Peripheral blood film — 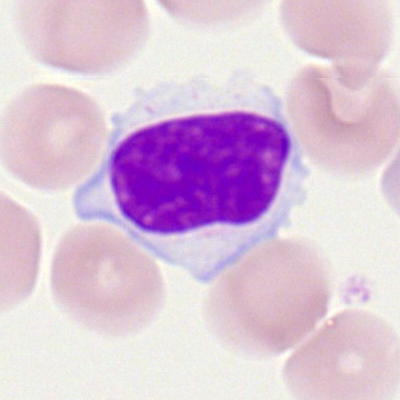

Morphology consistent with a lymphocyte.